MGG-stained; bone marrow smear
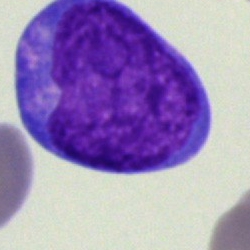 Morphology → blast cell.